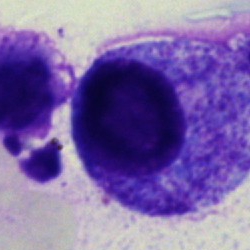Morphology consistent with a progranulocyte.